Peripheral blood film
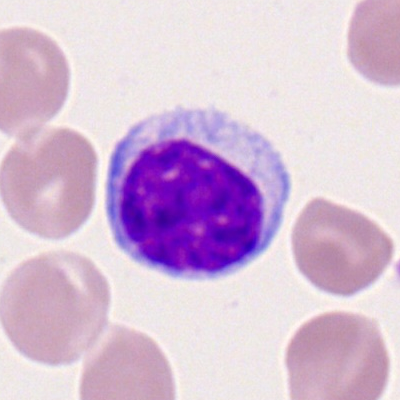
Morphology — typical lymphocyte.